Bone marrow aspirate smear; 250×250 — 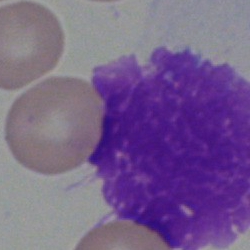Impression → artifact.